Bone marrow aspirate smear. Cell of interest centered in the field. Pappenheim-stained:
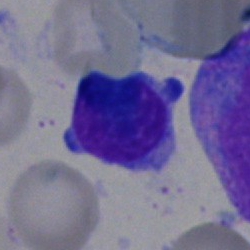

Cell at the center identified as a lymphocyte.